Bone marrow smear
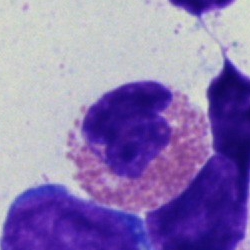 Specimen: bone marrow smear.
Classification: eosinophilic granulocyte.
Lineage: myeloid.